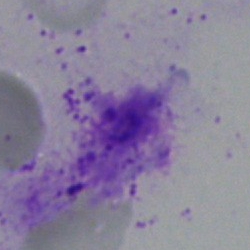Morphological class: artefact.